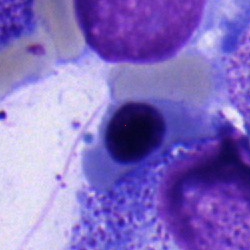
Q: Identify the cell.
A: Nucleated red blood cell.